Bone marrow aspirate smear · brightfield, 40× oil-immersion objective
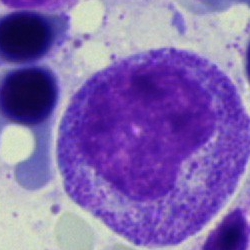 Classification: myelocyte.